Romanowsky-type stain. Peripheral blood film
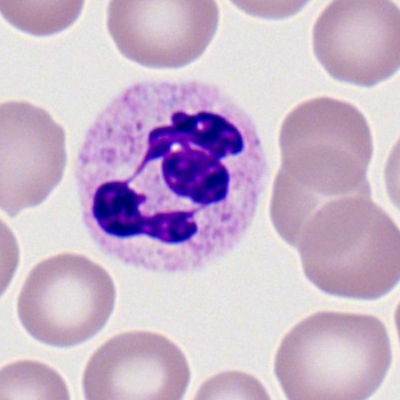
Cell type = segmented neutrophil.